Bone marrow smear. May-Grünwald-Giemsa/Pappenheim stain. 250×250 px — 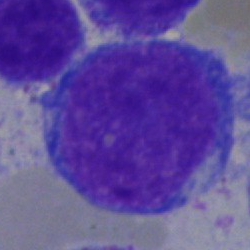 Classification — proerythroblast.